Bone marrow smear
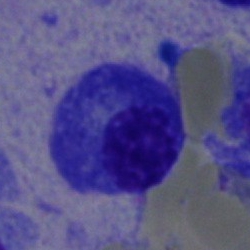 Cell type: plasma cell.